Bone marrow smear:
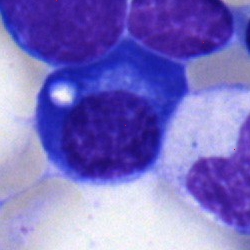

Q: Which cell type is shown here?
A: Plasmacyte.